Bone marrow smear.
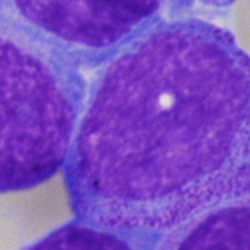 Q: Which cell type is shown here?
A: This is a promyelocyte.